Field centered on one cell. Bone marrow aspirate smear:
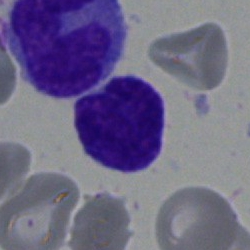
The cell type is lymphocyte.